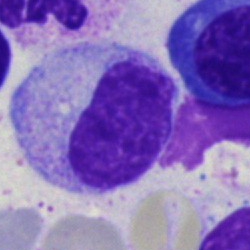Q: What is the morphological classification of this cell?
A: Myelocyte.